Pappenheim-stained. Bone marrow smear. 250×250 px.
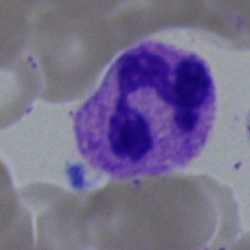 Segmented neutrophil.